Brightfield, 40× oil-immersion objective; bone marrow aspirate smear — 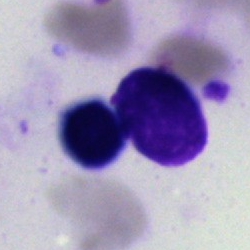
Classification: artefact.